Bone marrow aspirate smear. 250 by 250 pixels
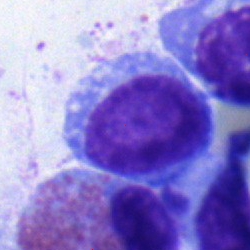Cell — lymphocyte.